May-Grünwald-Giemsa stain. Bone marrow aspirate smear. Brightfield microscopy, 40× oil immersion — 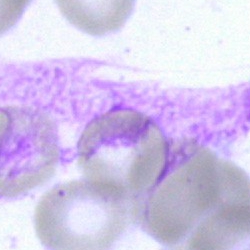Morphology — artifact.